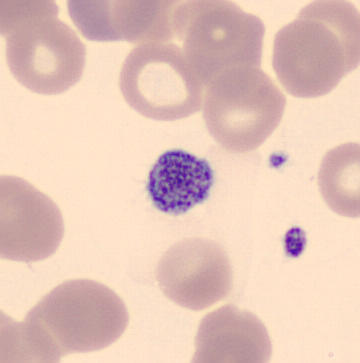
Platelet. Preparation: Peripheral blood smear; MGG stain.